Bone marrow smear.
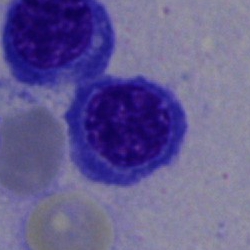 {"cell_type": "nucleated red blood cell"}